40× oil immersion · bone marrow aspirate smear
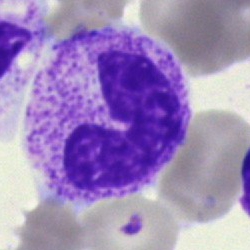
Q: What cell is this?
A: It is a band neutrophil.